Bone marrow aspirate smear: 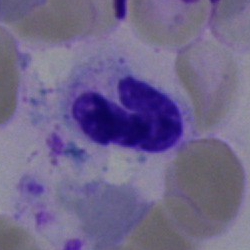Morphological class = segmented neutrophil.